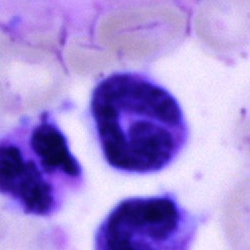
Morphology → neutrophil (segmented).